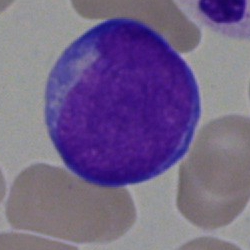Blast.